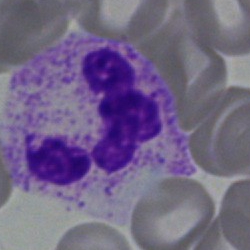Showing a segmented neutrophil.